Bone marrow smear: 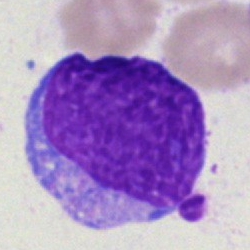Specimen: bone marrow smear.
Classification: blast cell.